Bone marrow smear; 40× objective, oil immersion: 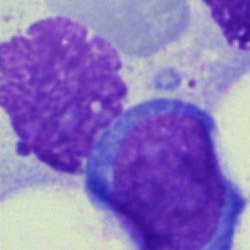
Specimen: bone marrow smear.
Cell: blast.